Bone marrow smear: 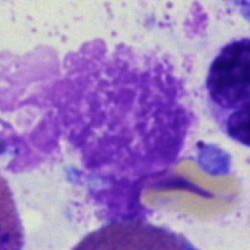The classification is artifact.